Bone marrow aspirate smear: 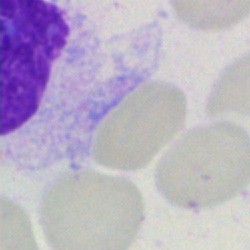

Artefact.